Bone marrow aspirate smear. 40× oil immersion.
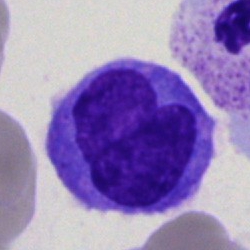

Showing a monocyte.